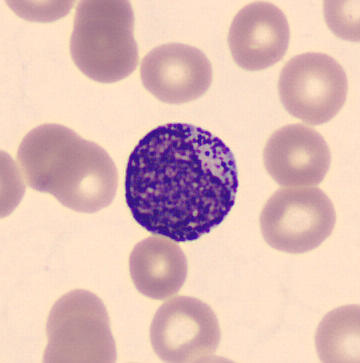

Peripheral blood film, cell at the center — promyelocyte.